Bone marrow smear
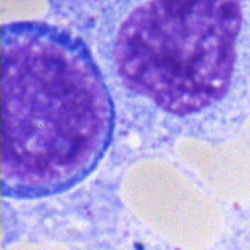
Morphological class = proerythroblast.